Bone marrow aspirate smear: 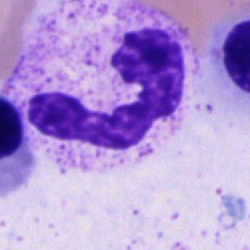
A polymorphonuclear neutrophil.